Pappenheim-stained · bone marrow smear.
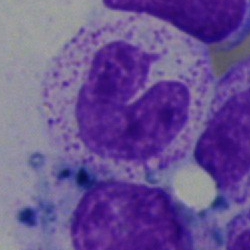
Morphology → neutrophil (band).